Bone marrow smear: 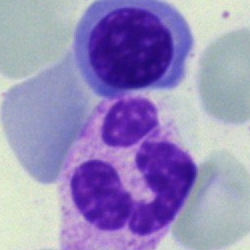
Cell at the center identified as a polymorphonuclear neutrophil.